Bone marrow aspirate smear.
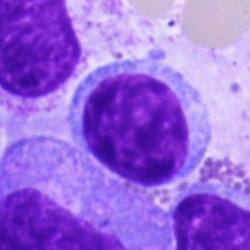Lymphocyte.